Bone marrow aspirate smear. Brightfield microscopy, 40× oil immersion. 250 by 250 pixels
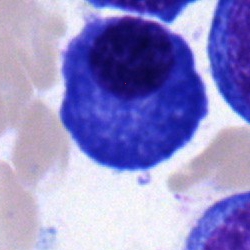 The cell shown is a plasmacyte.